Single-cell crop; bone marrow smear
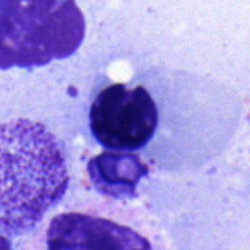 {"cell_type": "normoblast", "lineage": "erythroid"}